May-Grünwald-Giemsa/Pappenheim stain; 250×250; bone marrow smear:
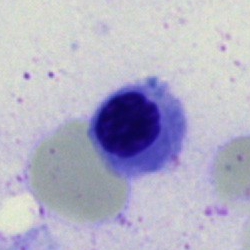
Specimen: bone marrow aspirate smear.
Morphological class: nucleated red blood cell.
Lineage: erythroid.